Peripheral blood smear. 400×400 — 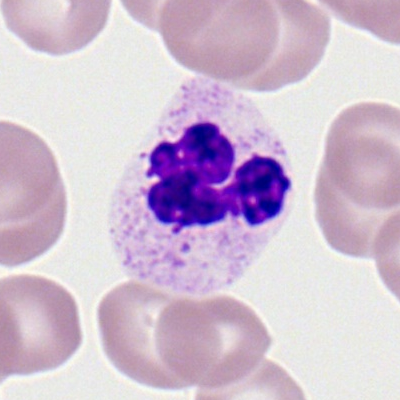 Q: Identify the cell.
A: This is a polymorphonuclear neutrophil.